Bone marrow smear
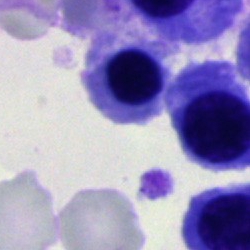
Q: Which cell type is shown here?
A: A normoblast.